Bone marrow smear: 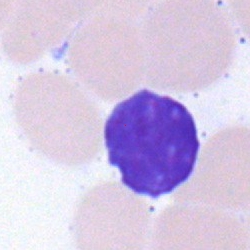
This is a lymphocyte.